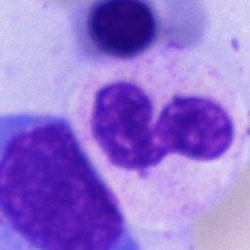
Q: What type of cell is this?
A: A polymorphonuclear neutrophil.